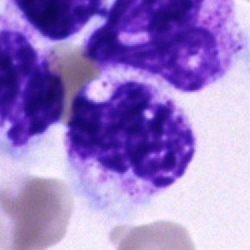
Specimen: bone marrow smear.
Cell: segmented neutrophil.